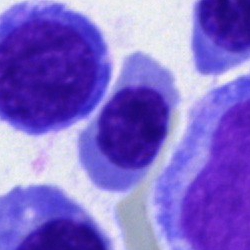

Normoblast.